Bone marrow smear — 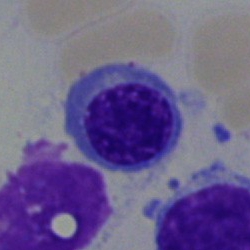
{"cell_type": "nucleated red cell", "lineage": "erythroid"}